Brightfield microscopy, 40× oil immersion. Bone marrow smear. Cropped around one cell: 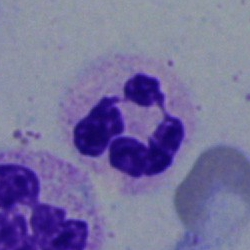
Morphological class: neutrophil (segmented).